Bone marrow smear. 250×250 px. 40× oil immersion — 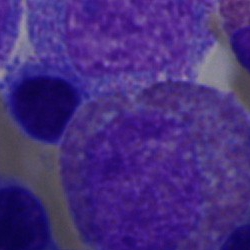
Q: What is shown here?
A: An eosinophil.